Bone marrow smear
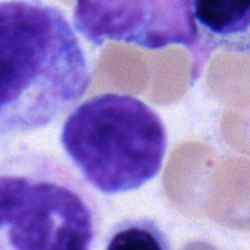A lymphocyte.